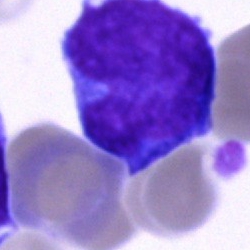
Q: What cell is this?
A: It is a blast.